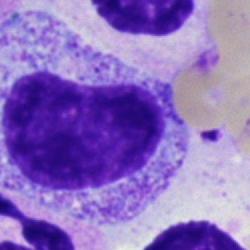
Single-cell crop from a bone marrow smear: metamyelocyte.